May-Grünwald-Giemsa/Pappenheim stain. Image size 250×250. Bone marrow aspirate smear.
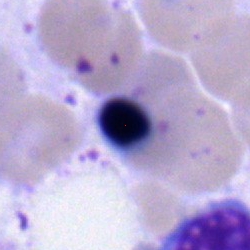 The cell shown is a normoblast.